Bone marrow smear.
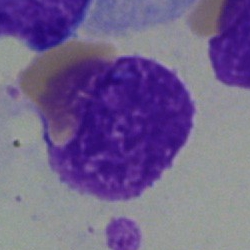 {"cell_type": "artefact"}